Bone marrow smear — 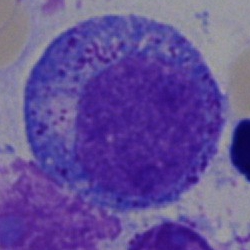Morphological class = progranulocyte.